400 by 400 pixels; M8 digital microscope (Precipoint), 100× oil immersion; peripheral blood film: 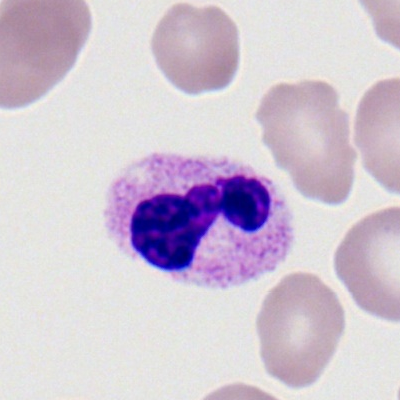

Q: What cell is this?
A: A neutrophil (band).